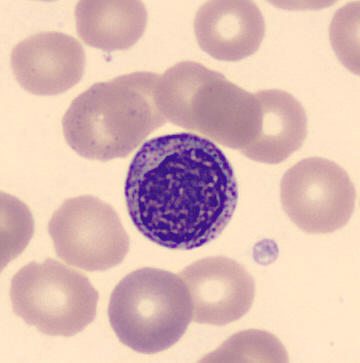
Preparation: Imaged on a CellaVision DM96 analyser · peripheral blood film.

Q: What type of cell is this?
A: A myelocyte.